Bone marrow smear:
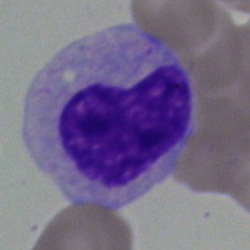

Morphology consistent with a metamyelocyte.